Bone marrow aspirate smear.
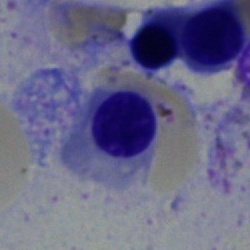

Q: What cell is this?
A: It is an erythroblast.